Cropped around one cell; bone marrow smear
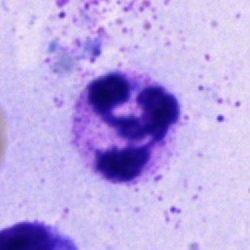The cell shown is a neutrophil (segmented).